Bone marrow aspirate smear; brightfield, 40× oil-immersion objective.
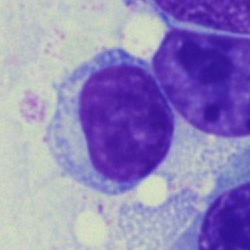
Specimen: bone marrow aspirate smear.
Morphological class: lymphocyte.
Lineage: lymphoid.